Bone marrow aspirate smear — 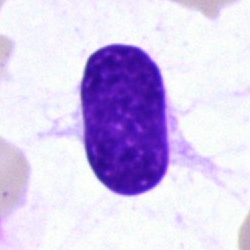Morphology consistent with an artefact.